Cell of interest centered in the field. Bone marrow aspirate smear: 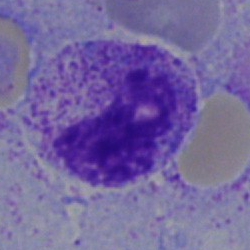

The cell shown is a polymorphonuclear neutrophil.